Bone marrow aspirate smear. Brightfield microscopy, 40× oil immersion:
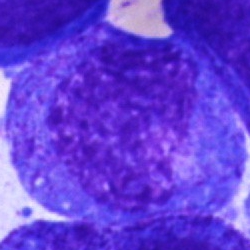A progranulocyte.